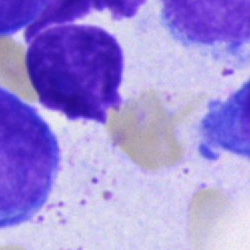
Morphological class: unidentifiable cell.